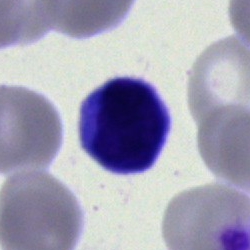

Impression — lymphocyte.